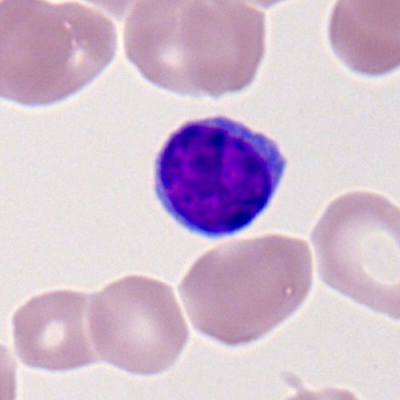Specimen: peripheral blood film.
Cell: lymphocyte.